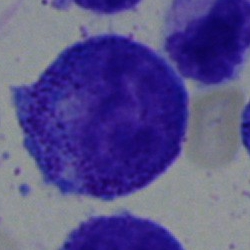

Promyelocyte.